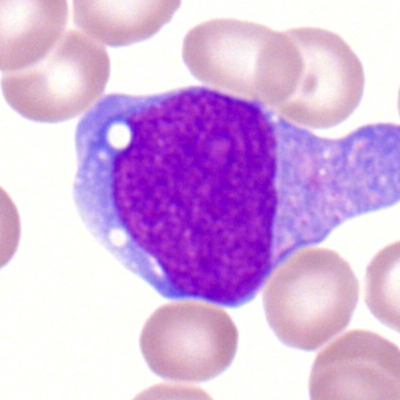Showing a myeloblast.